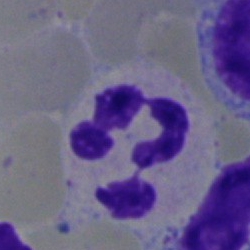
Showing a neutrophil (segmented).